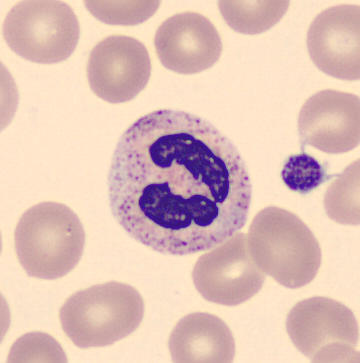
Specimen: peripheral blood smear.
Cell: polymorphonuclear neutrophil.